Peripheral blood smear
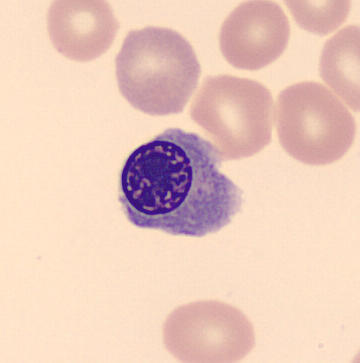Impression → nucleated red blood cell.